May-Grünwald-Giemsa/Pappenheim stain. Bone marrow aspirate smear. Brightfield, 40× oil-immersion objective
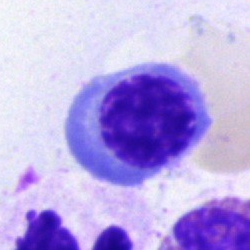

Morphology — erythroblast.